Bone marrow aspirate smear
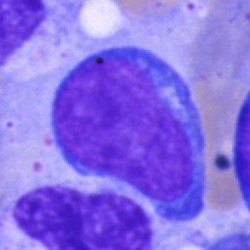

Q: What cell is this?
A: A blast.